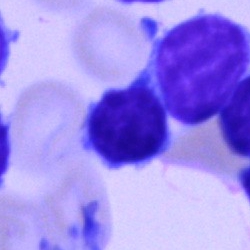
A lymphocyte on a bone marrow smear.